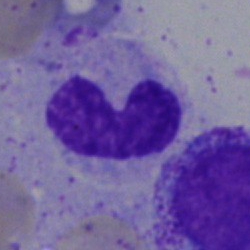
Specimen: bone marrow smear.
Morphological class: neutrophil (band).
Lineage: myeloid.